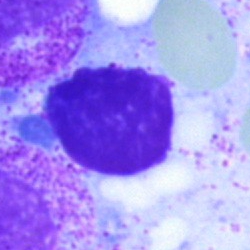

Showing an artefact.